Bone marrow smear.
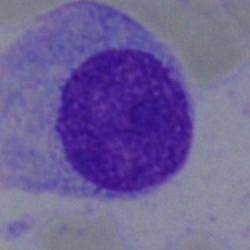

Specimen: bone marrow aspirate smear.
Morphological class: plasmacyte.